Bone marrow aspirate smear.
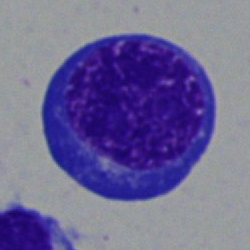Morphological class: nucleated red blood cell.